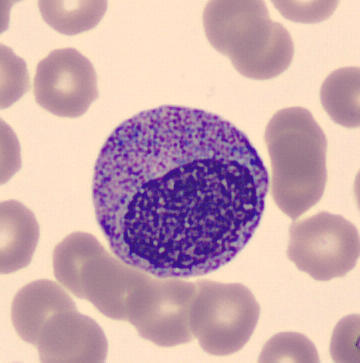Preparation: Cell of interest centered in the field; peripheral blood smear.
Promyelocyte.